Bone marrow smear: 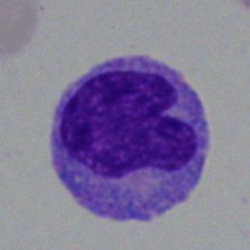

Impression → monocyte.